40× oil immersion. 250×250. Bone marrow aspirate smear:
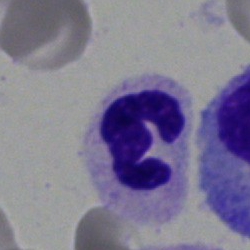

Morphology consistent with a polymorphonuclear neutrophil.